Bone marrow aspirate smear — 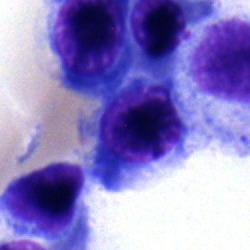

A nucleated red blood cell.